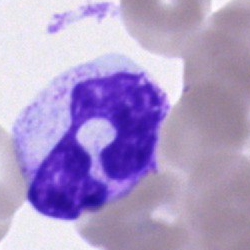 Classification — neutrophil (segmented).